Bone marrow aspirate smear.
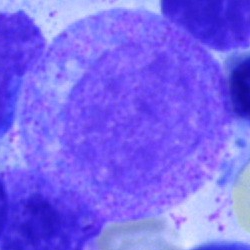 Cell type — myelocyte.